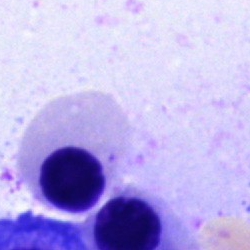

This is a normoblast.